Bone marrow aspirate smear · brightfield, 40× oil-immersion objective · cell of interest centered in the field: 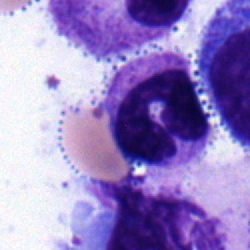 Morphology — band-form neutrophil.